Bone marrow aspirate smear: 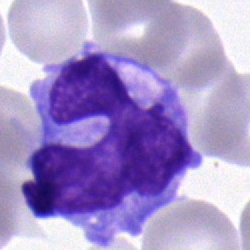

Cell at the center identified as a monocyte.